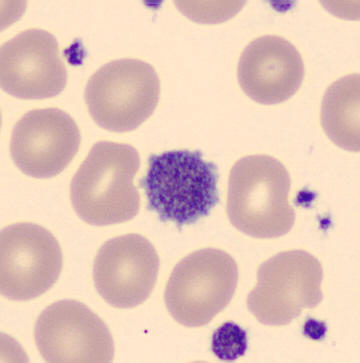
Morphology — thrombocyte.